Single-cell crop. 400×400 px. Peripheral blood smear
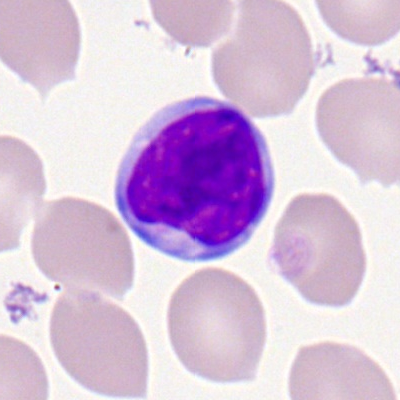Lymphocyte.